Brightfield microscopy, 40× oil immersion; bone marrow smear; image size 250×250.
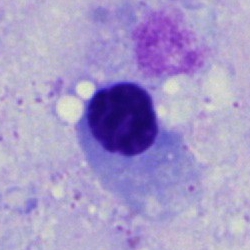

The cell is nucleated red blood cell.